Bone marrow aspirate smear.
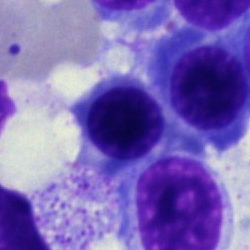

Morphology → nucleated red cell.